Bone marrow smear — 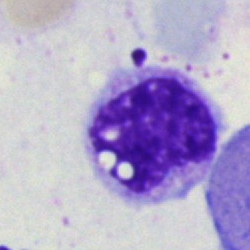The classification is metamyelocyte.